Bone marrow smear:
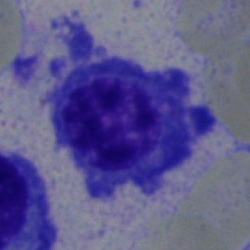

Q: What is the morphological classification of this cell?
A: This is a plasmacyte.